Bone marrow smear — 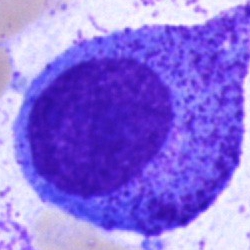 Q: What is shown here?
A: This is a progranulocyte.